Bone marrow aspirate smear.
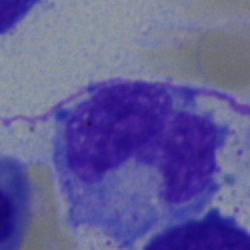 Morphology consistent with a monocyte.